Bone marrow aspirate smear:
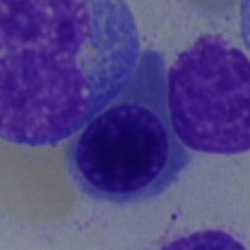
Cell type = nucleated red blood cell.